Bone marrow aspirate smear: 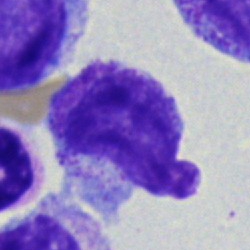

The cell shown is a myelocyte.